May-Grünwald-Giemsa stain; bone marrow aspirate smear; single-cell crop:
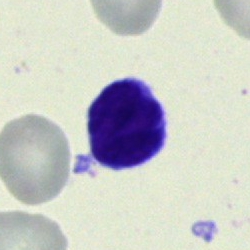 Classification: lymphocyte.